Bone marrow aspirate smear — 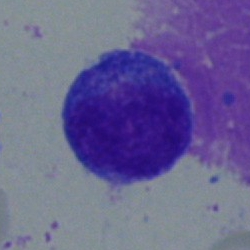
Blast cell.